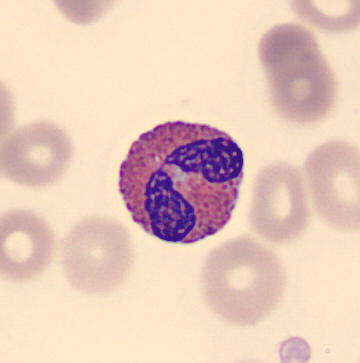
Image: Peripheral blood film. Q: Identify the cell.
A: Eosinophil.